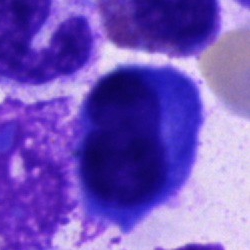Cell type: plasma cell.